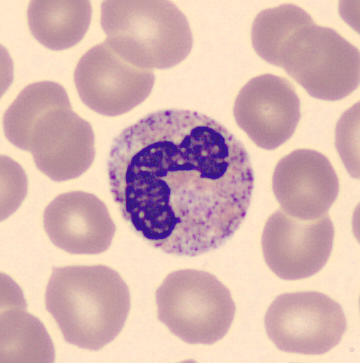Morphology consistent with a neutrophil (band).